Bone marrow aspirate smear
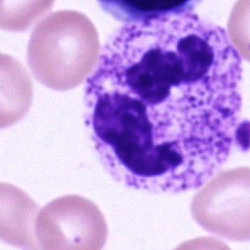

The cell is neutrophil (segmented).